Bone marrow smear. Pappenheim-stained:
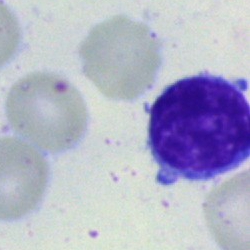 Q: What type of cell is this?
A: It is a lymphocyte.